Bone marrow smear:
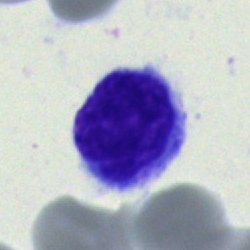 The classification is lymphocyte.